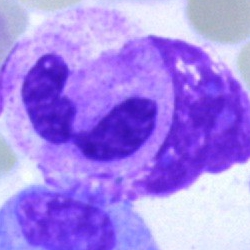
Bone marrow smear showing a polymorphonuclear neutrophil.